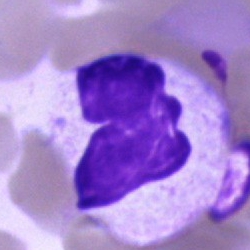 Morphological class = segmented neutrophil.